40× oil immersion; bone marrow smear:
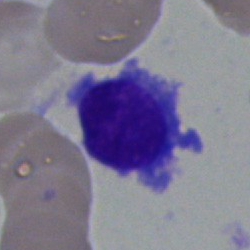 A plasma cell.